Bone marrow smear:
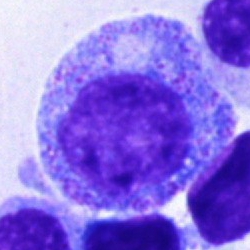Q: What type of cell is this?
A: It is a promyelocyte.